Bone marrow smear — 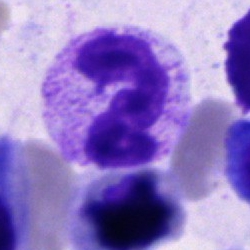Classification = segmented neutrophil.